Bone marrow smear:
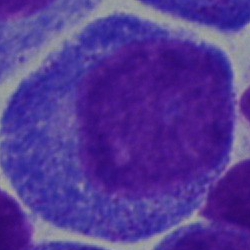 The cell shown is a promyelocyte.